May-Grünwald-Giemsa/Pappenheim stain. Bone marrow aspirate smear — 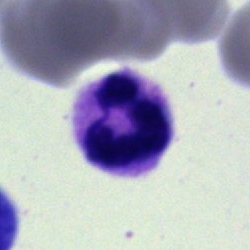 A neutrophil (segmented).